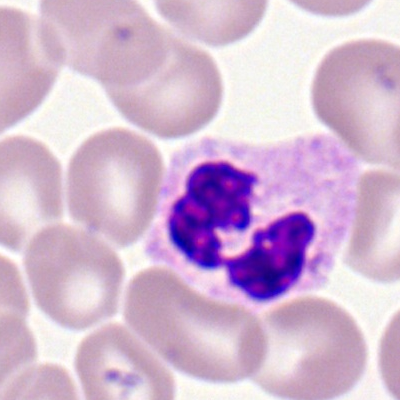 Neutrophil (segmented).